Bone marrow aspirate smear; brightfield, 40× oil-immersion objective — 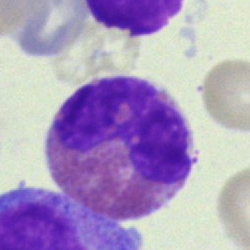This is an eosinophil.